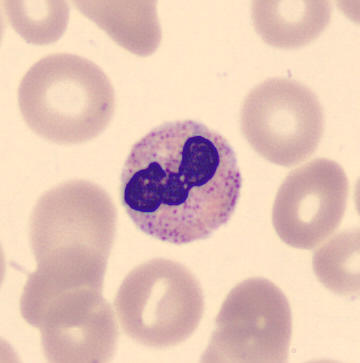 Impression → neutrophil (band). Cropped around one cell; peripheral blood film; May-Grünwald-Giemsa-stained.